Bone marrow smear; image size 250×250 — 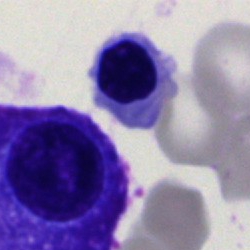

Morphology consistent with a normoblast.